Bone marrow smear. 40× objective, oil immersion:
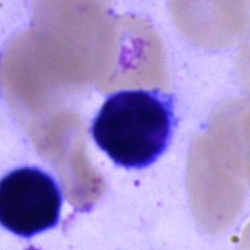
Specimen: bone marrow aspirate smear.
Classification: lymphocyte.